Bone marrow smear — 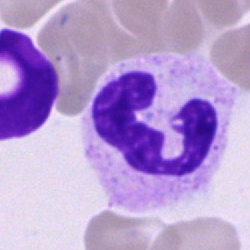Cell at the center identified as a neutrophil (segmented).